May-Grünwald-Giemsa/Pappenheim stain. Bone marrow smear
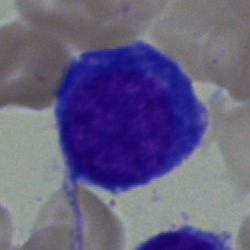 Specimen: bone marrow smear.
Cell: erythroblast.
Lineage: erythroid.